Bone marrow aspirate smear.
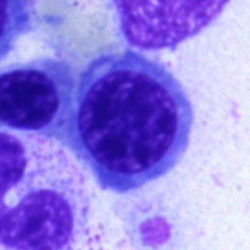Morphological class: erythroblast.